Bone marrow aspirate smear — 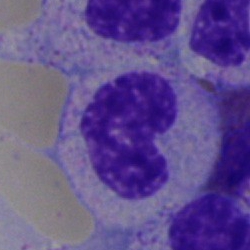
Q: What cell is this?
A: It is a stab cell.